Bone marrow aspirate smear:
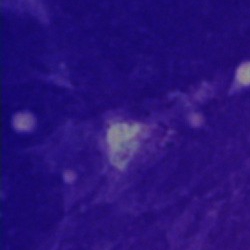
Specimen: bone marrow aspirate smear.
Cell type: artifact.